Bone marrow smear; 250×250 px:
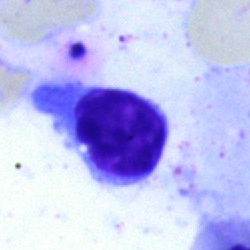

A lymphocyte.